Peripheral blood film; cell of interest centered in the field; 400×400 px
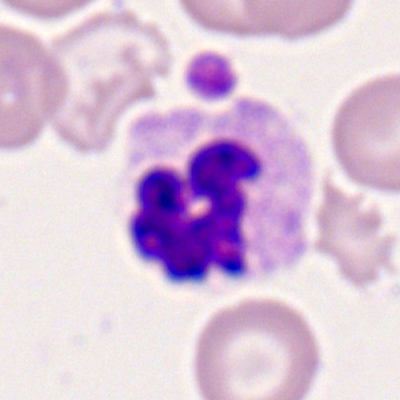The cell type is polymorphonuclear neutrophil.